Bone marrow aspirate smear — 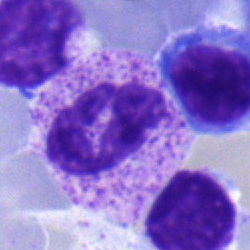 A polymorphonuclear neutrophil.